Image size 250×250 · bone marrow smear.
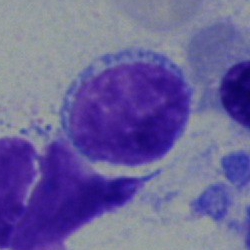{"cell_type": "lymphocyte", "lineage": "lymphoid"}